Bone marrow aspirate smear:
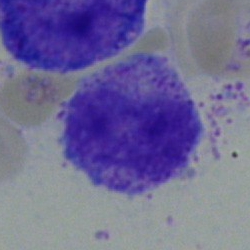

Classification: myelocyte.